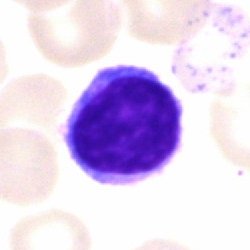
Single-cell crop from a bone marrow smear: lymphocyte.